Bone marrow smear; single-cell crop.
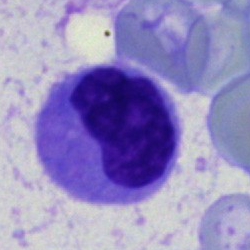
This is a monocyte.